Brightfield, 100× oil-immersion objective · peripheral blood smear
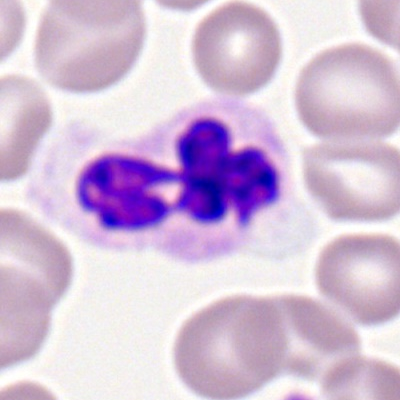Impression → segmented neutrophil.